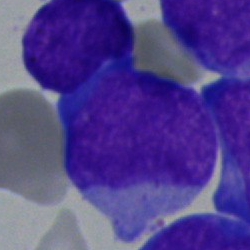

Specimen: bone marrow aspirate smear.
Cell type: blast cell.